Cell of interest centered in the field; bone marrow smear: 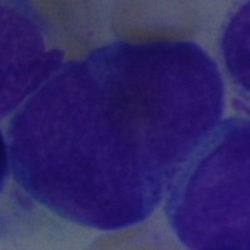
Q: Which cell type is shown here?
A: This is a blast.